Cell of interest centered in the field; 40× objective, oil immersion; bone marrow aspirate smear:
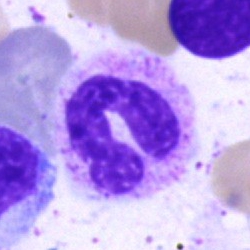 A band-form neutrophil.